Cell of interest centered in the field. Bone marrow smear.
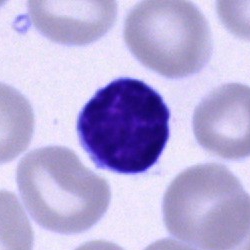
Q: What type of cell is this?
A: It is a lymphocyte.